Cell of interest centered in the field · bone marrow aspirate smear · brightfield microscopy, 40× oil immersion
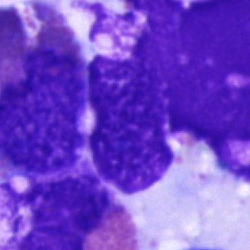 Q: What is shown here?
A: Artefact.